Peripheral blood film:
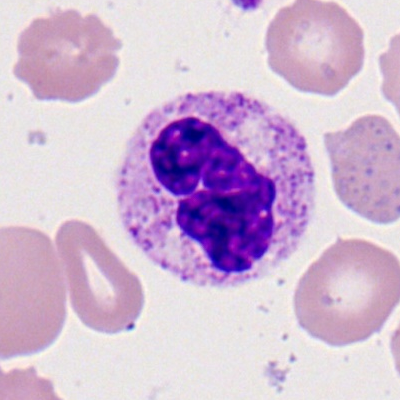The classification is neutrophil (segmented).